Bone marrow aspirate smear — 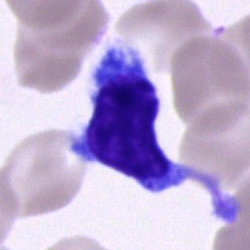
Specimen: bone marrow aspirate smear.
Cell type: lymphocyte.